Bone marrow smear: 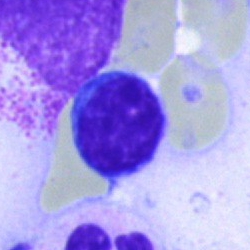A lymphocyte.